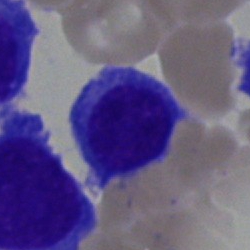

Cell at the center identified as a plasmacyte.